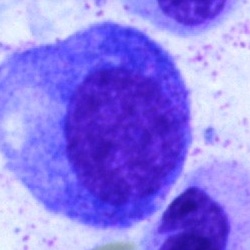

Q: What is shown here?
A: It is a progranulocyte.